Bone marrow aspirate smear
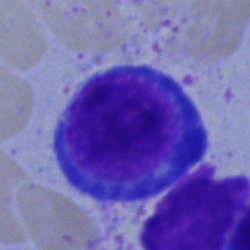

Showing a proerythroblast.